Bone marrow aspirate smear:
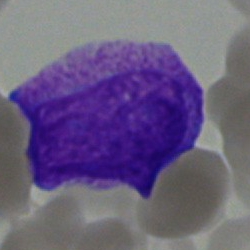 Specimen: bone marrow smear.
Cell: blast cell.